Bone marrow aspirate smear:
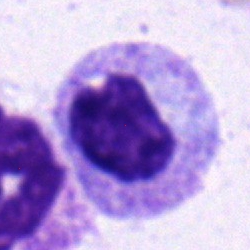The cell shown is a myelocyte.